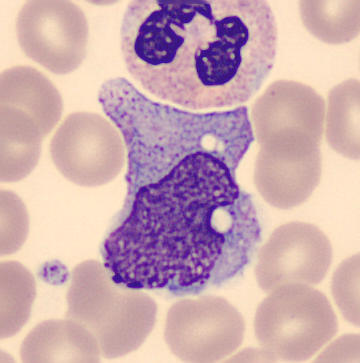

Morphology → monocyte.